Bone marrow aspirate smear; 40× objective, oil immersion
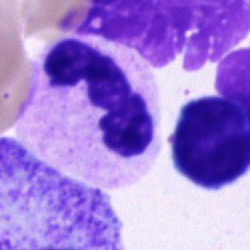
Specimen: bone marrow aspirate smear.
Cell type: polymorphonuclear neutrophil.